Image size 400×400 · peripheral blood film — 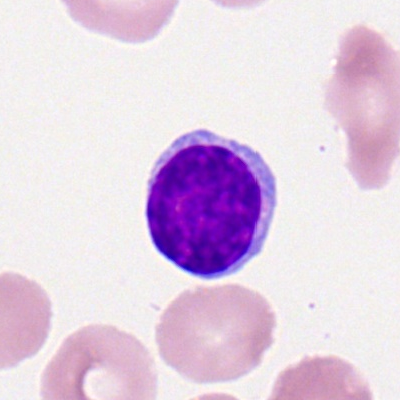
Typical lymphocyte.